Bone marrow aspirate smear; brightfield, 40× oil-immersion objective.
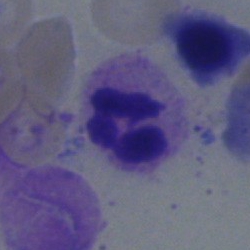The cell shown is a polymorphonuclear neutrophil.